Bone marrow smear
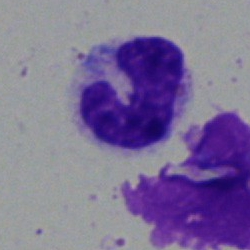 Classification: stab cell.